Bone marrow smear — 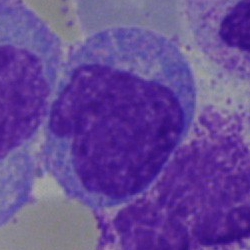 Morphology consistent with a lymphocyte.